Cropped around one cell. Peripheral blood smear. Romanowsky stain:
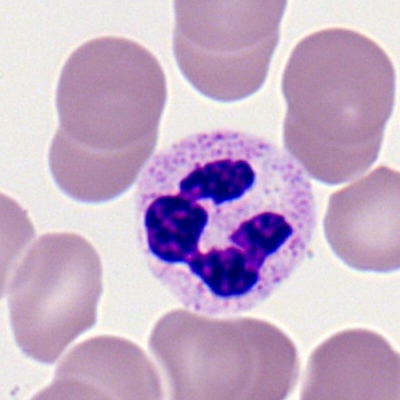

Morphological class = polymorphonuclear neutrophil.